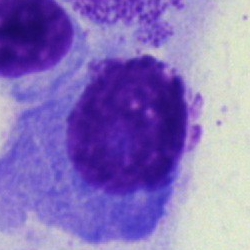 Cell type: plasma cell.